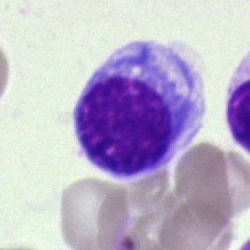
Q: What is the morphological classification of this cell?
A: This is a normoblast.